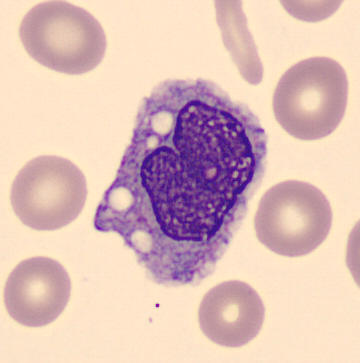 Peripheral blood film.
This is a monocyte.